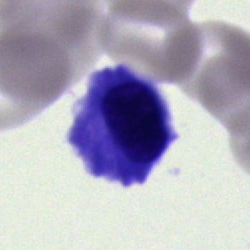Q: What type of cell is this?
A: Normoblast.